Bone marrow aspirate smear. May-Grünwald-Giemsa/Pappenheim stain.
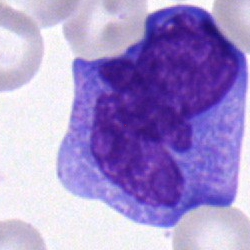
A monocyte.